Image size 250×250 · bone marrow smear.
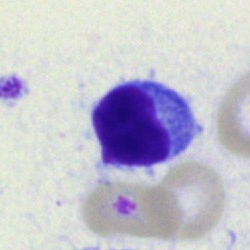

Cell at the center identified as a lymphocyte.